Pappenheim-stained · bone marrow smear · 40× objective, oil immersion — 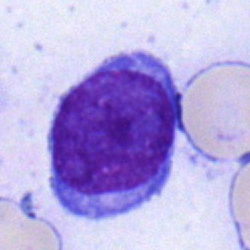 A blast cell.